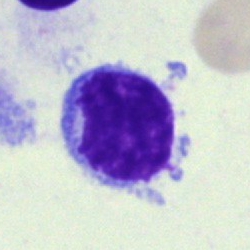

Morphology → lymphocyte.